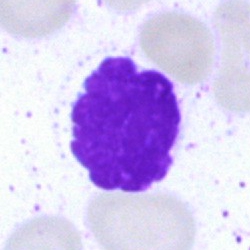
Q: What is shown here?
A: Artefact.